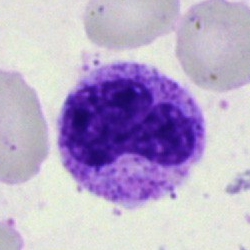Q: What is the morphological classification of this cell?
A: A neutrophil (band).